M8 digital microscope (Precipoint), 100× oil immersion · peripheral blood smear: 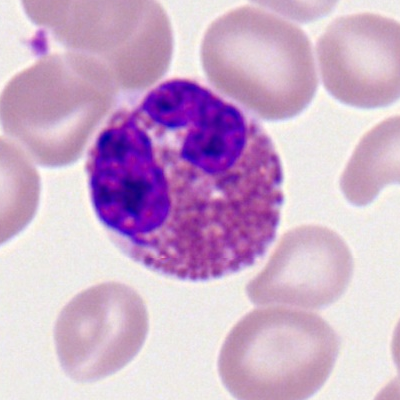
Showing an eosinophil.